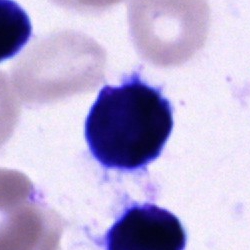 Showing an unidentifiable cell.